Bone marrow aspirate smear.
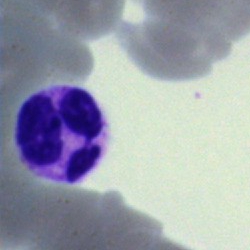Showing a segmented neutrophil.